Bone marrow smear. Cropped around one cell:
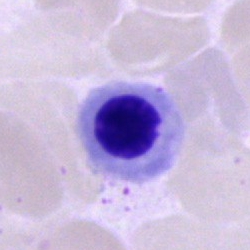
Morphology → erythroblast.